Single-cell crop. Bone marrow smear:
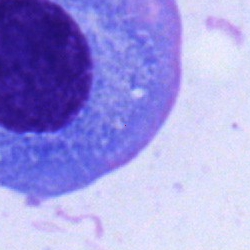 This is a plasmacyte.